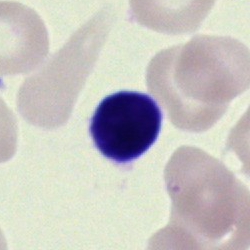Showing a lymphocyte.